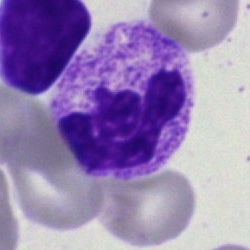

Neutrophil (segmented).